Bone marrow smear
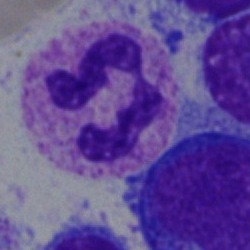 Morphological class — polymorphonuclear neutrophil.